Bone marrow aspirate smear; image size 250×250; brightfield microscopy, 40× oil immersion: 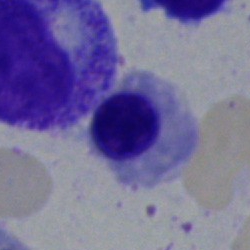Classification — nucleated red cell.